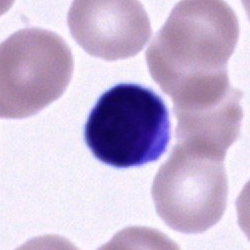 Morphology — lymphocyte.